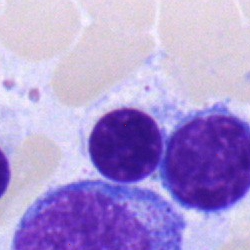Showing a nucleated red cell.